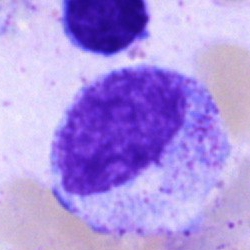 Single-cell crop from a bone marrow smear: promyelocyte.